Bone marrow smear
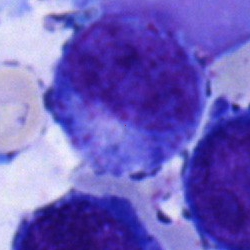 A progranulocyte.